Bone marrow aspirate smear: 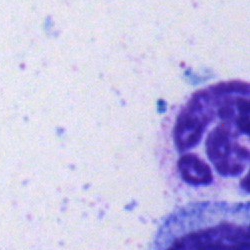

Q: What type of cell is this?
A: Neutrophil (segmented).